Bone marrow aspirate smear — 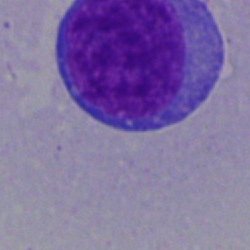 The cell is blast cell.